Bone marrow smear: 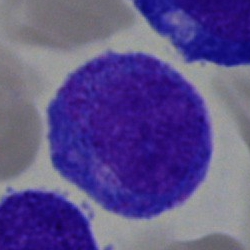 {"cell_type": "progranulocyte", "lineage": "myeloid"}